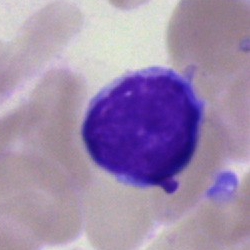 Cell type: lymphocyte.